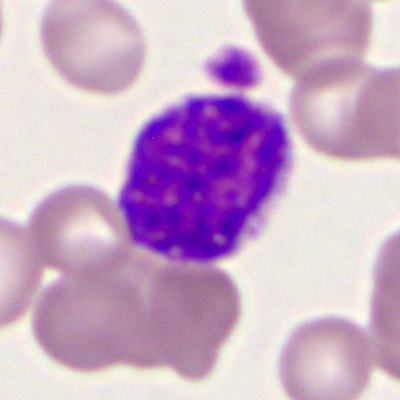 Peripheral blood smear showing a myeloid blast.